Pappenheim-stained; single-cell crop; bone marrow smear — 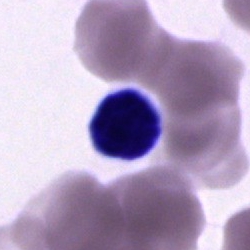 Cell at the center identified as an artifact.